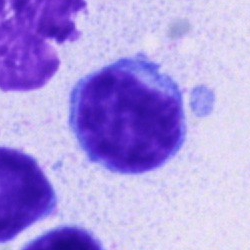

Morphology → lymphocyte.